Bone marrow aspirate smear · field centered on one cell — 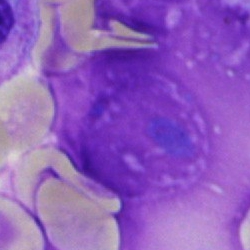
Q: What is shown here?
A: Artefact.